Bone marrow aspirate smear: 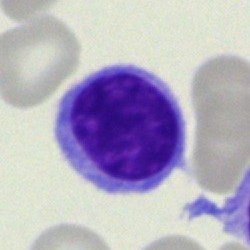

Morphology consistent with a lymphocyte.